Bone marrow smear: 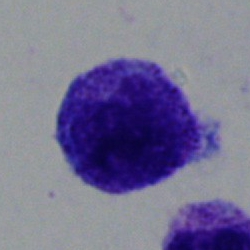Cell at the center identified as a promyelocyte.